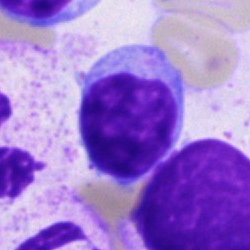
The cell type is lymphocyte.